Bone marrow aspirate smear
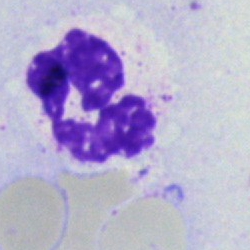
Classification: polymorphonuclear neutrophil.